Field centered on one cell. 250×250. Bone marrow aspirate smear — 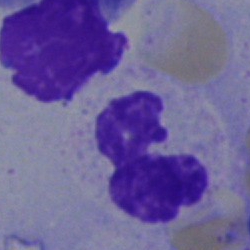A polymorphonuclear neutrophil.